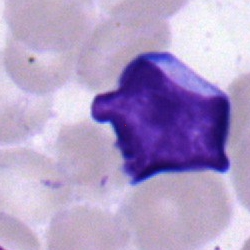
Q: What type of cell is this?
A: A lymphocyte.